Peripheral blood smear: 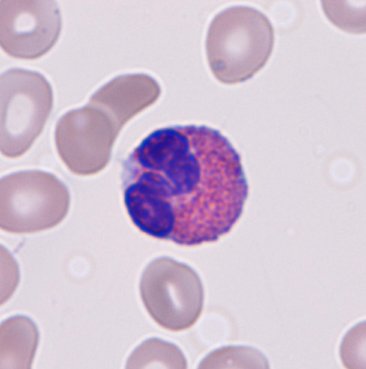An eosinophilic granulocyte.